40× objective, oil immersion; bone marrow aspirate smear; cell of interest centered in the field: 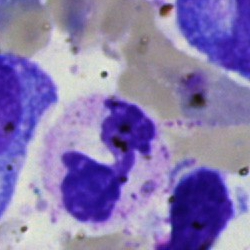
A segmented neutrophil.